Brightfield microscopy, 40× oil immersion. Bone marrow smear: 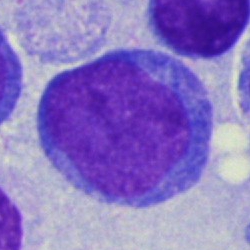Cell type = blast cell.